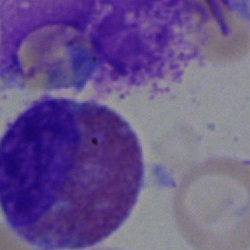
Eosinophil.